Bone marrow smear: 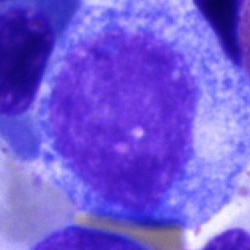 Q: What is shown here?
A: Promyelocyte.